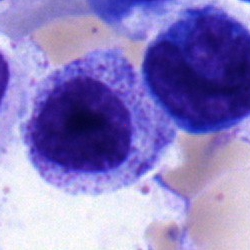

Cell = myelocyte.